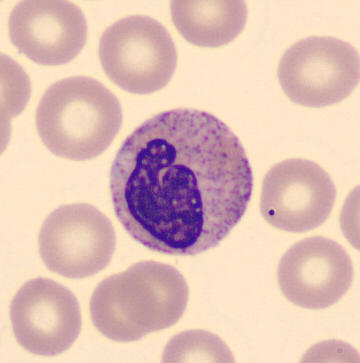The cell type is neutrophil (band).

Imaged on a CellaVision DM96 analyser. Peripheral blood film.